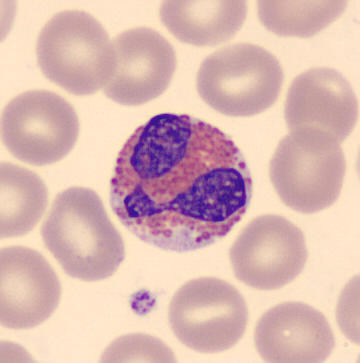Single-cell crop from a peripheral blood smear: eosinophilic granulocyte.